250×250. Bone marrow smear — 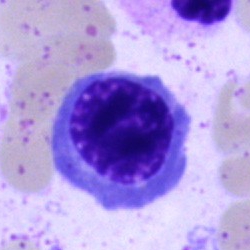 Cell at the center identified as an erythroblast.